May-Grünwald-Giemsa stain. Bone marrow smear — 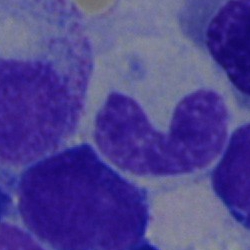 The classification is band neutrophil.